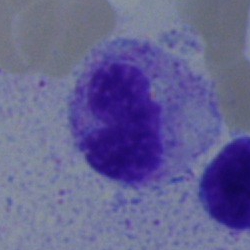

Q: What type of cell is this?
A: This is a band neutrophil.